Bone marrow aspirate smear.
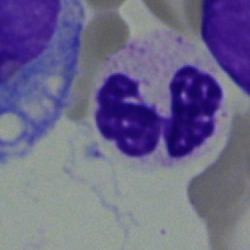 Q: Identify the cell.
A: Polymorphonuclear neutrophil.